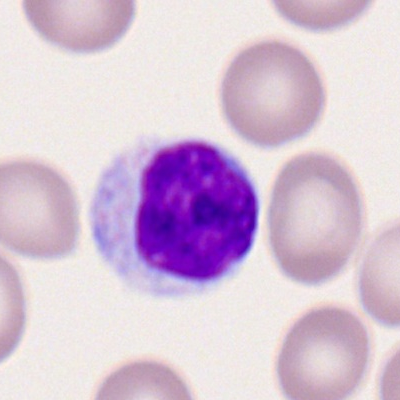A typical lymphocyte.